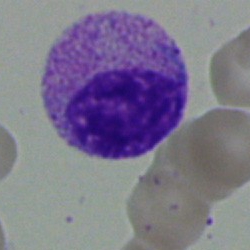 Cell at the center identified as a myelocyte.